Bone marrow aspirate smear
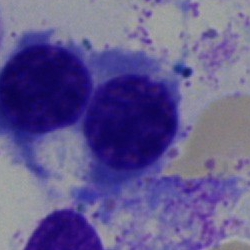A normoblast.